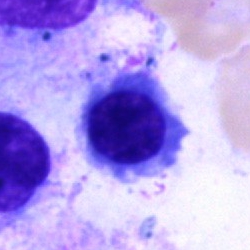 Normoblast.